Field centered on one cell. Bone marrow aspirate smear.
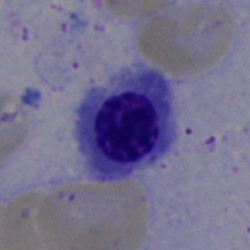Showing a normoblast.